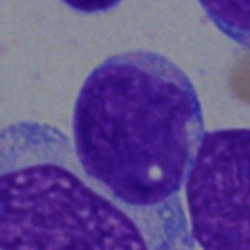Impression — blast cell.